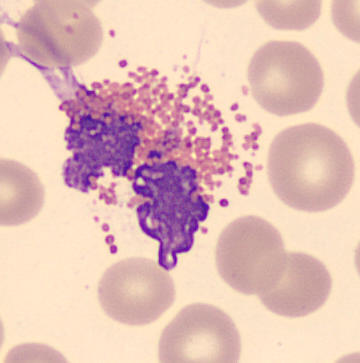 Peripheral blood film; 360 by 363 pixels.
Morphology — eosinophilic granulocyte.